Bone marrow aspirate smear: 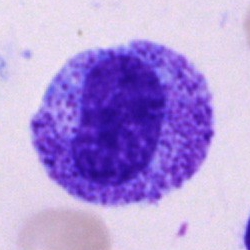Specimen: bone marrow smear.
Cell type: progranulocyte.
Lineage: myeloid.